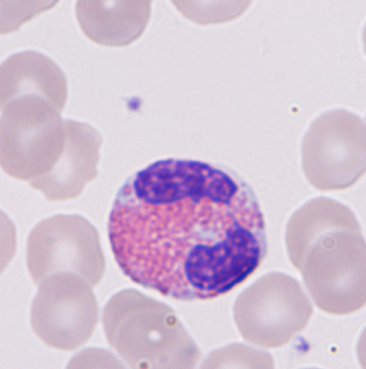 An eosinophil. Peripheral blood film.